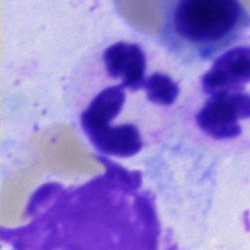
Q: Which cell type is shown here?
A: It is a polymorphonuclear neutrophil.